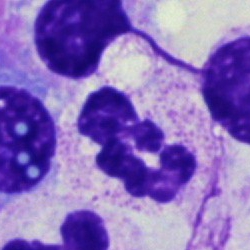 Q: What type of cell is this?
A: A segmented neutrophil.